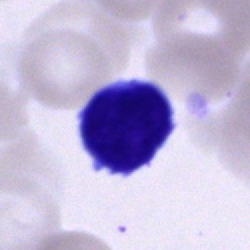
Q: What cell is this?
A: Lymphocyte.